May-Grünwald-Giemsa/Pappenheim stain. 40× objective, oil immersion. Bone marrow aspirate smear
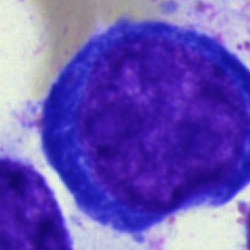
Specimen: bone marrow aspirate smear.
Cell: proerythroblast.
Lineage: erythroid.